Bone marrow aspirate smear
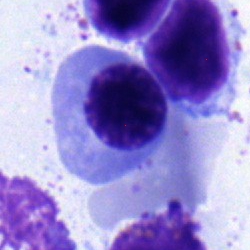 The cell shown is a normoblast.